Bone marrow smear · cell of interest centered in the field — 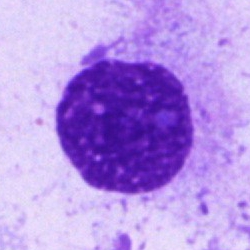An artifact.